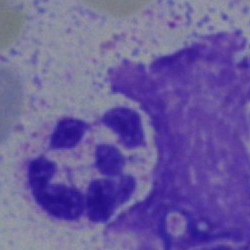
The cell type is segmented neutrophil.